Bone marrow smear — 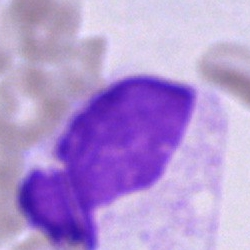
An unidentifiable cell.